Bone marrow smear — 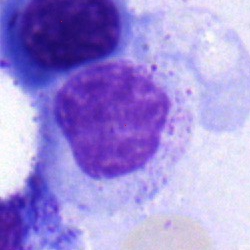Morphology — myelocyte.